Image size 250×250; bone marrow aspirate smear — 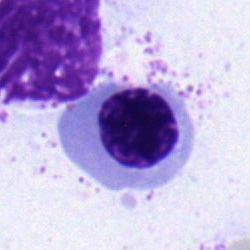Q: What type of cell is this?
A: It is a nucleated red cell.